Pappenheim-stained · bone marrow smear
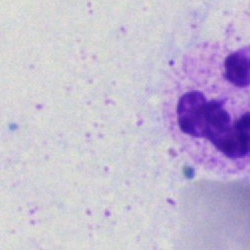 Specimen: bone marrow smear.
Cell type: polymorphonuclear neutrophil.
Lineage: myeloid.